Bone marrow aspirate smear — 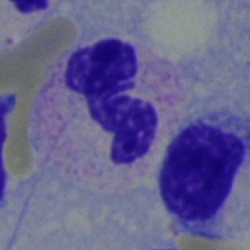

Classification = segmented neutrophil.